Brightfield, 40× oil-immersion objective · bone marrow smear.
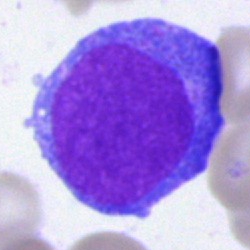{"cell_type": "blast cell"}